40× oil immersion. Bone marrow smear
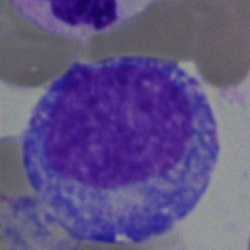Impression → progranulocyte.